Peripheral blood smear. Romanowsky stain.
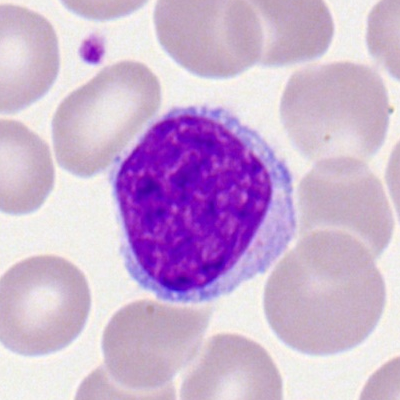Morphology consistent with a typical lymphocyte.